Peripheral blood film: 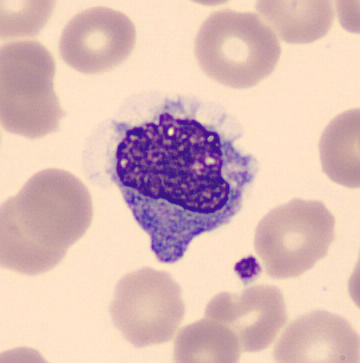

Cell at the center identified as a monocyte.